Cropped around one cell; bone marrow aspirate smear: 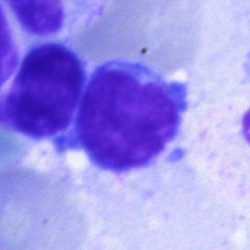This is a lymphocyte.